Bone marrow aspirate smear · brightfield microscopy, 40× oil immersion: 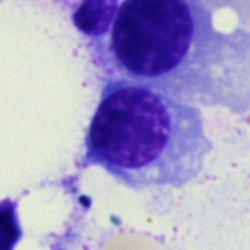
Specimen: bone marrow aspirate smear.
Cell: erythroblast.
Lineage: erythroid.